Bone marrow aspirate smear
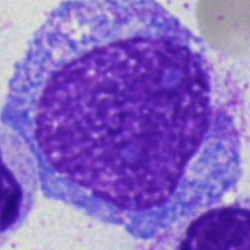
Morphology → progranulocyte.